May-Grünwald-Giemsa stain · bone marrow aspirate smear:
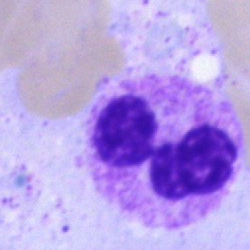
Classification — neutrophil (segmented).